Bone marrow aspirate smear · Pappenheim-stained
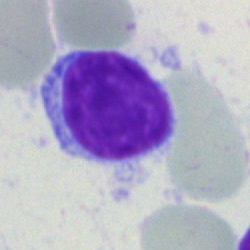

Morphology consistent with a lymphocyte.